Bone marrow aspirate smear. 250 by 250 pixels: 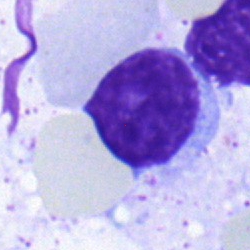This is a lymphocyte.